Bone marrow smear; May-Grünwald-Giemsa stain; 40× objective, oil immersion: 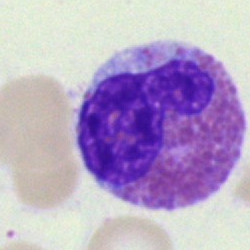
Impression → eosinophilic granulocyte.